Single-cell crop. 400×400. Peripheral blood film — 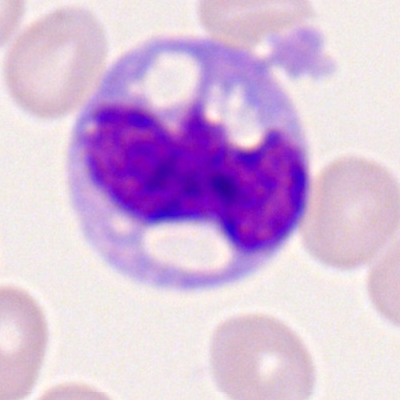
Q: What is shown here?
A: This is a polymorphonuclear neutrophil.